Cell of interest centered in the field. Peripheral blood smear
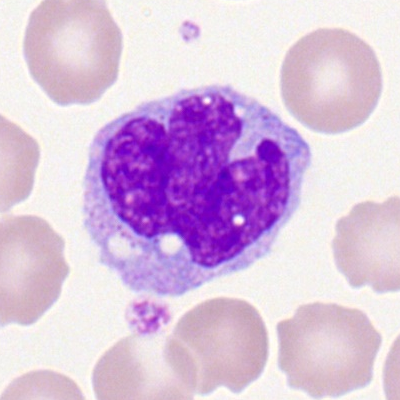

Impression → monocyte.